Bone marrow smear; image size 250×250 — 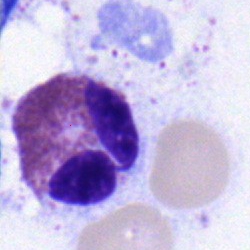
This is an eosinophilic granulocyte.